Bone marrow smear · 40× oil immersion.
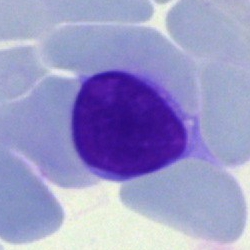

Morphological class — lymphocyte.